250 by 250 pixels · bone marrow smear · Pappenheim-stained:
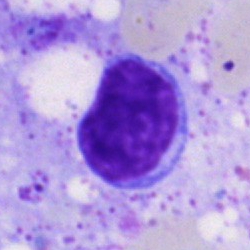 The cell is lymphocyte.